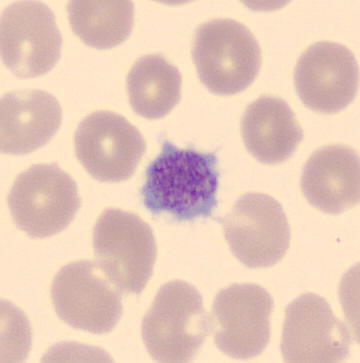 The morphological class is platelet.
Acquisition: Peripheral blood film.